Peripheral blood film:
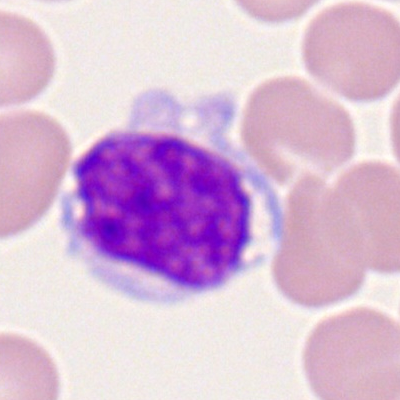 Cell at the center identified as a typical lymphocyte.